Bone marrow smear
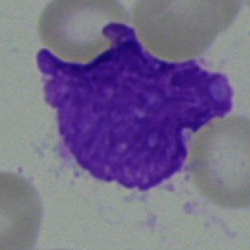 {"cell_type": "artifact"}